Bone marrow aspirate smear:
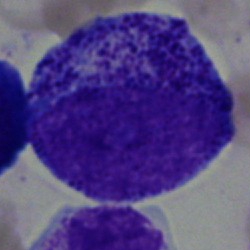
Progranulocyte.